Bone marrow aspirate smear
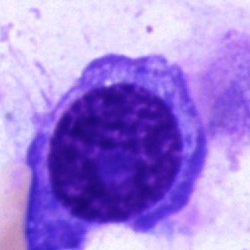

Cell type: plasmacyte.